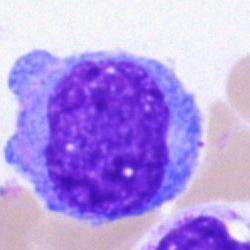 Impression — blast.